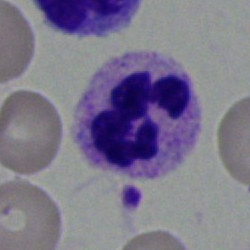 Q: What is shown here?
A: This is a polymorphonuclear neutrophil.